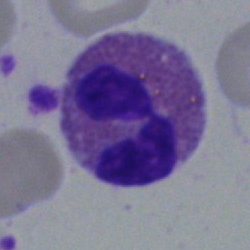
Specimen: bone marrow aspirate smear.
Morphological class: eosinophil.